Bone marrow aspirate smear — 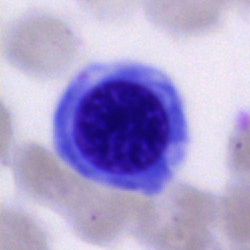

Q: What type of cell is this?
A: A nucleated red cell.